Bone marrow smear: 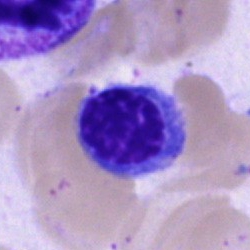Q: Identify the cell.
A: This is a nucleated red blood cell.